Bone marrow smear:
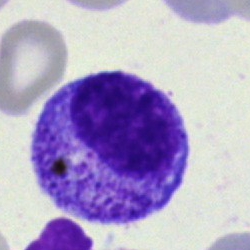
Q: What cell is this?
A: A myelocyte.